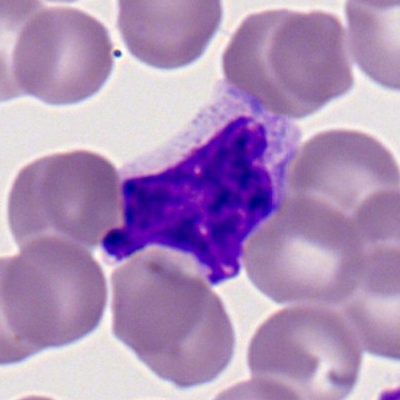 A typical lymphocyte on a peripheral blood smear.